Bone marrow smear — 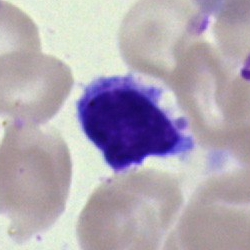Lymphocyte.